Bone marrow smear. 250×250: 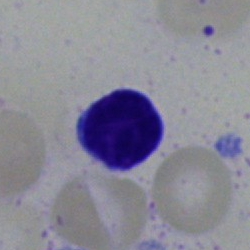Impression — lymphocyte.